Pappenheim-stained · bone marrow aspirate smear.
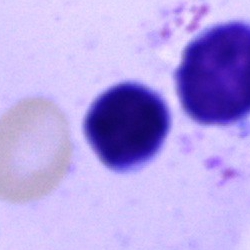Q: Which cell type is shown here?
A: This is a lymphocyte.